Bone marrow aspirate smear
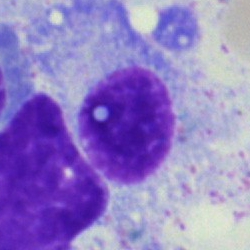

Classification — plasma cell.